Bone marrow aspirate smear — 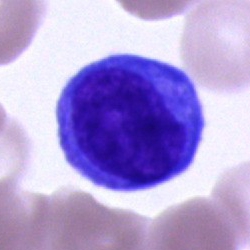
Cell at the center identified as a blast.